Bone marrow smear:
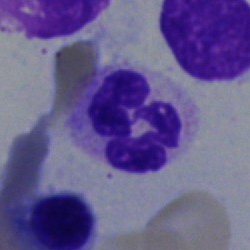 Impression → segmented neutrophil.